250×250. Bone marrow smear. May-Grünwald-Giemsa/Pappenheim stain — 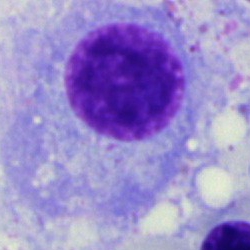

Morphology → plasmacyte.